Peripheral blood film; Romanowsky-stained:
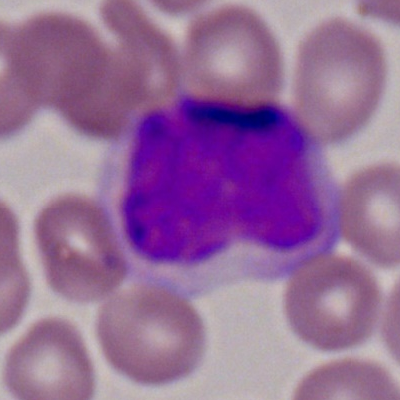{"cell_type": "myeloid blast", "lineage": "myeloid"}